Bone marrow smear:
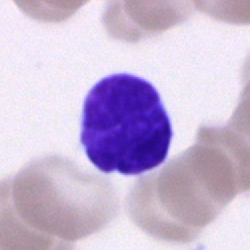
Cell — lymphocyte.